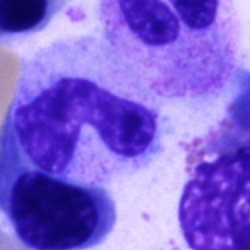

Q: What cell is this?
A: Band-form neutrophil.